Cropped around one cell · bone marrow smear · brightfield microscopy, 40× oil immersion:
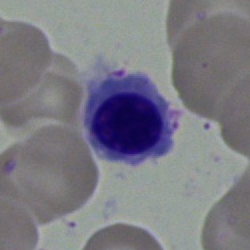

Nucleated red cell.